Peripheral blood smear — 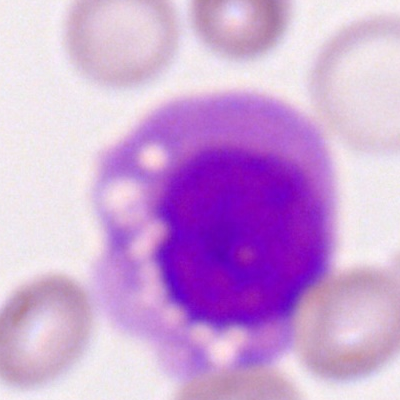Monocyte.